Bone marrow aspirate smear — 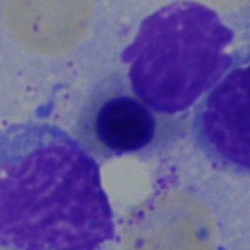 The classification is nucleated red cell.